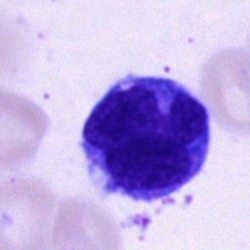
Specimen: bone marrow smear.
Cell type: monocyte.
Lineage: myeloid.